Bone marrow aspirate smear — 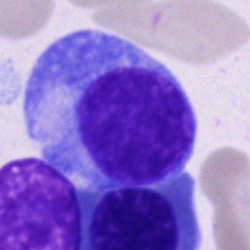A plasma cell.